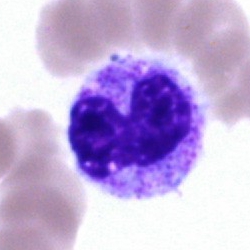Impression → neutrophil (band).